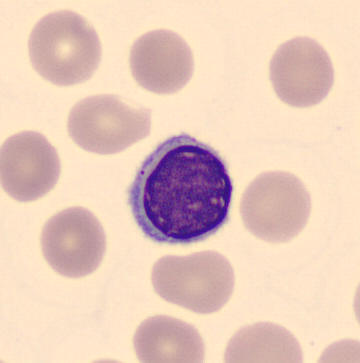 Preparation: Single-cell crop; 360×363; peripheral blood film. Cell type — lymphocyte.